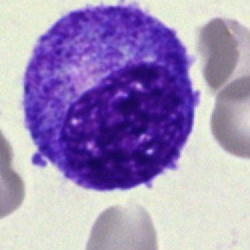Morphology consistent with a progranulocyte.